Bone marrow aspirate smear — 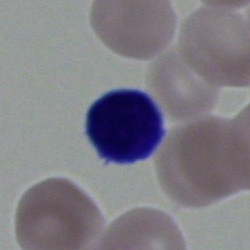

This is a lymphocyte.